Bone marrow aspirate smear: 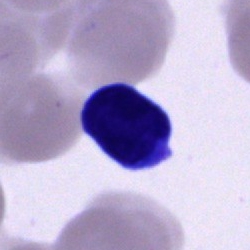Cell at the center identified as a lymphocyte.